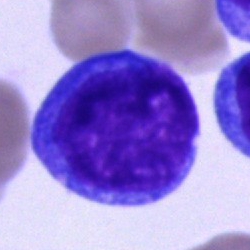 Q: What is shown here?
A: It is a blast.